Brightfield, 40× oil-immersion objective. Bone marrow aspirate smear. 250×250 — 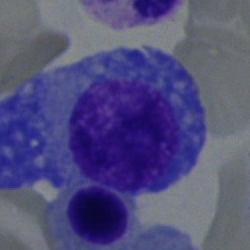

A plasma cell.